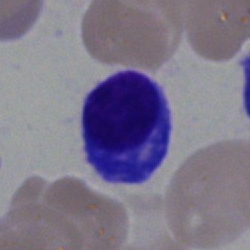 Showing a plasma cell.